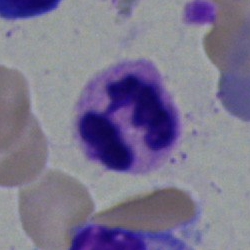
Classification: polymorphonuclear neutrophil.